Bone marrow smear:
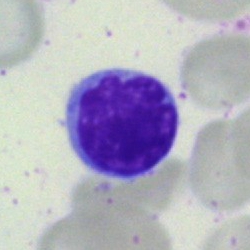
Morphological class — lymphocyte.